Bone marrow aspirate smear; 250 by 250 pixels: 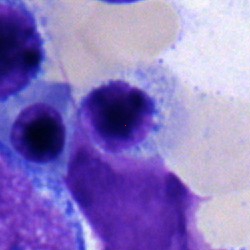
This is a nucleated red cell.